Bone marrow smear. 40× oil immersion:
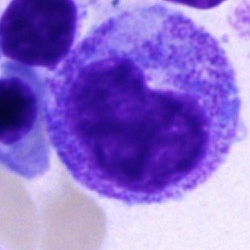Q: What cell is this?
A: This is a promyelocyte.